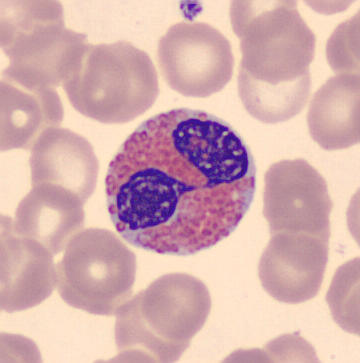Showing an eosinophil.

Preparation: May-Grünwald-Giemsa-stained; peripheral blood smear.